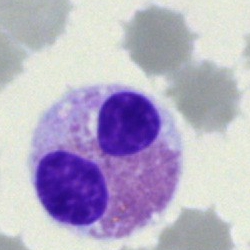Q: What cell is this?
A: This is an eosinophil.